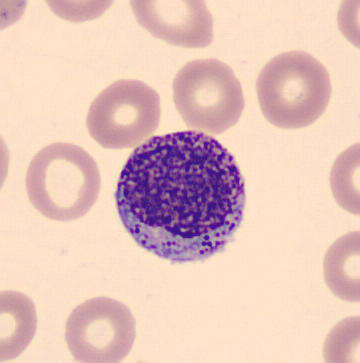Morphology consistent with a myelocyte.